Bone marrow aspirate smear:
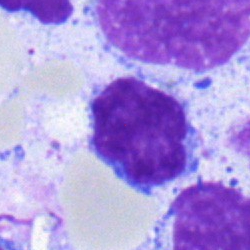

Cell at the center identified as a lymphocyte.